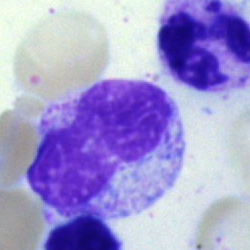 Impression → metamyelocyte.